Bone marrow smear: 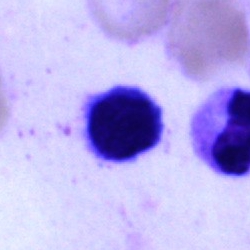

Impression — lymphocyte.